Bone marrow aspirate smear; brightfield microscopy, 40× oil immersion
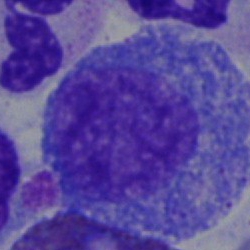

Q: Identify the cell.
A: It is a progranulocyte.